Bone marrow aspirate smear. Brightfield, 40× oil-immersion objective.
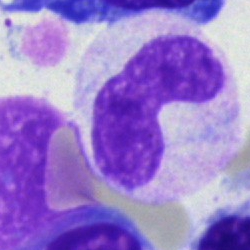 Neutrophil (band).